Bone marrow aspirate smear
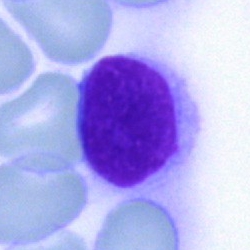This is an artifact.